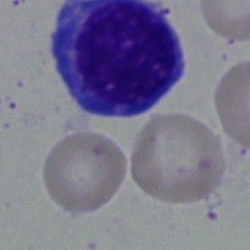
Specimen: bone marrow smear.
Cell: normoblast.
Lineage: erythroid.